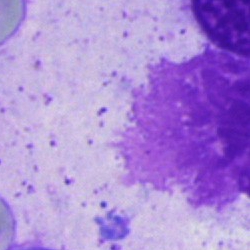

{"cell_type": "artifact"}